Bone marrow smear: 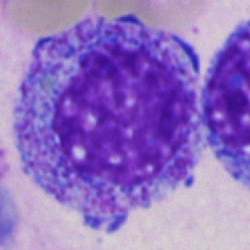Classification = progranulocyte.